40× objective, oil immersion. Single-cell crop. Bone marrow aspirate smear.
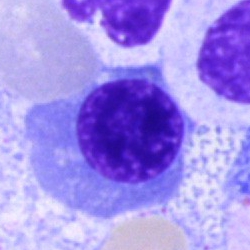 Specimen: bone marrow smear.
Classification: normoblast.
Lineage: erythroid.